Peripheral blood film · brightfield, 100× oil-immersion objective.
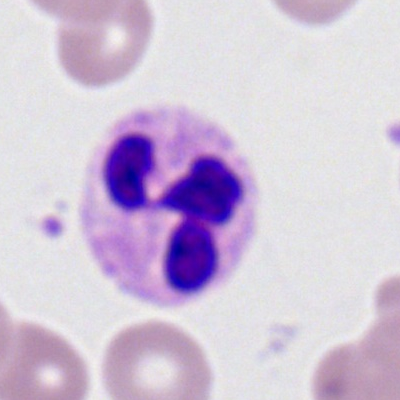 This is a neutrophil (segmented).